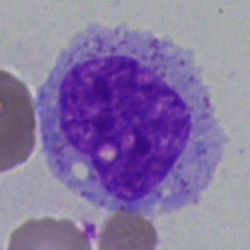

Showing a myelocyte.